Bone marrow aspirate smear
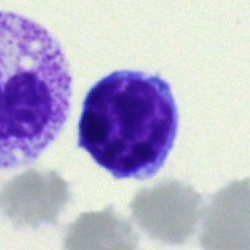 The cell shown is a lymphocyte.